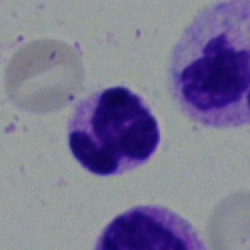
Showing a polymorphonuclear neutrophil.